Brightfield, 40× oil-immersion objective · bone marrow aspirate smear: 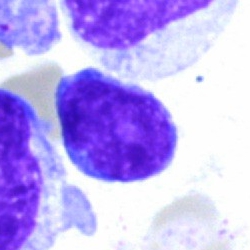 This is a lymphocyte.